Bone marrow smear; 40× oil immersion; cropped around one cell:
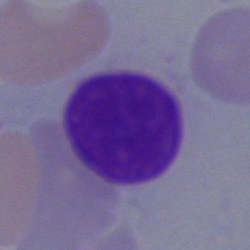 {"cell_type": "artefact"}